Brightfield microscopy, 40× oil immersion · field centered on one cell · bone marrow aspirate smear
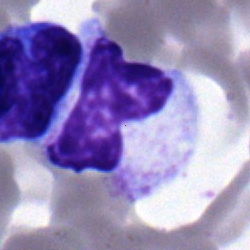The cell shown is a neutrophil (segmented).